Brightfield microscopy, 40× oil immersion · bone marrow aspirate smear:
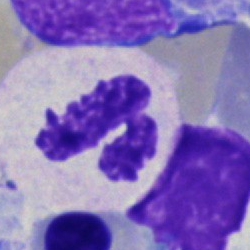

The cell type is segmented neutrophil.